250×250 px; bone marrow smear:
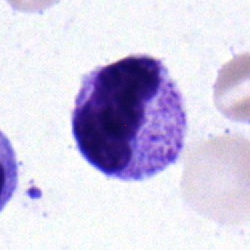
Morphology — stab cell.